Bone marrow smear:
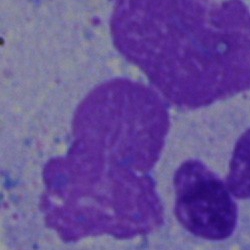

Classification — artefact.